Bone marrow smear — 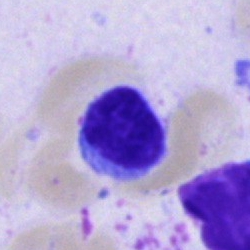
Q: What type of cell is this?
A: This is a lymphocyte.